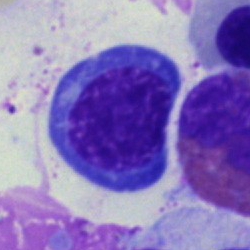Specimen: bone marrow smear.
Classification: normoblast.